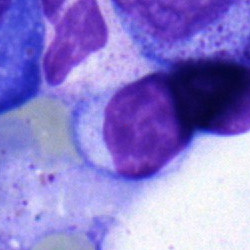

Cell at the center identified as a lymphocyte.